Bone marrow aspirate smear. 250×250 px — 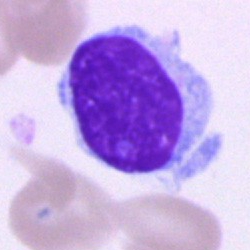 Showing a lymphocyte.